Bone marrow smear · image size 250×250: 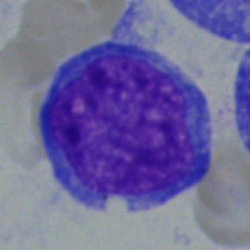

Blast cell.